Bone marrow aspirate smear. Cell of interest centered in the field.
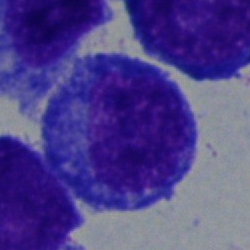Q: What is shown here?
A: A progranulocyte.